Bone marrow smear — 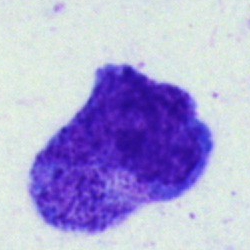 A progranulocyte.